Bone marrow smear: 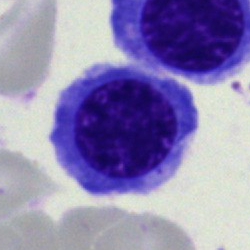 Morphology → nucleated red blood cell.